40× oil immersion; 250×250; bone marrow smear — 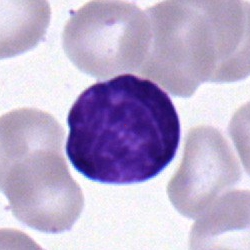 Specimen: bone marrow aspirate smear.
Cell: lymphocyte.
Lineage: lymphoid.